Brightfield, 40× oil-immersion objective · bone marrow aspirate smear: 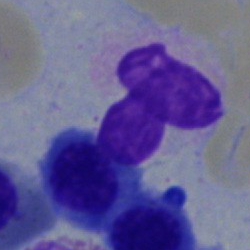 Nucleated red blood cell.